Cell of interest centered in the field; bone marrow smear; 250×250 px
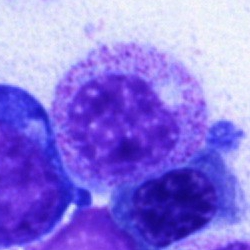Myelocyte.